Bone marrow aspirate smear. 250 by 250 pixels.
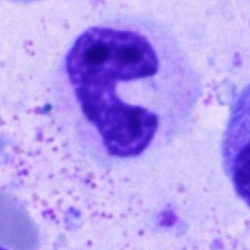
This is a stab cell.